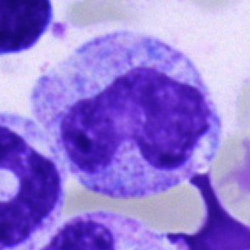Metamyelocyte.